Bone marrow aspirate smear. Field centered on one cell. Pappenheim-stained: 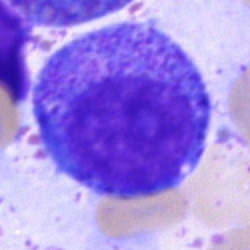
Morphological class — progranulocyte.